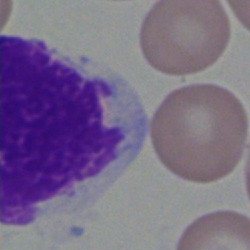

Q: What is shown here?
A: This is an artifact.